Bone marrow aspirate smear:
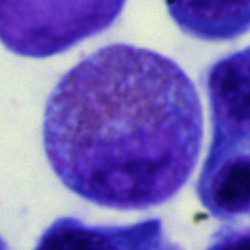Q: What type of cell is this?
A: Eosinophilic granulocyte.